Field centered on one cell · brightfield, 40× oil-immersion objective · bone marrow aspirate smear:
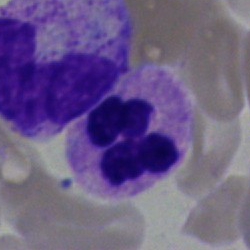 Morphological class — segmented neutrophil.